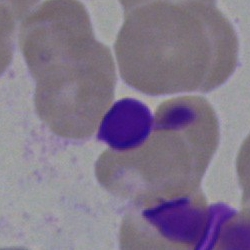
Artifact.